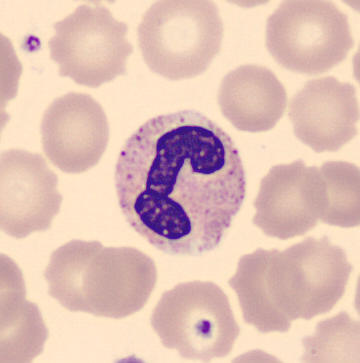Peripheral blood film.

Q: What cell is this?
A: It is a neutrophil (band).